Bone marrow smear · Pappenheim-stained · field centered on one cell:
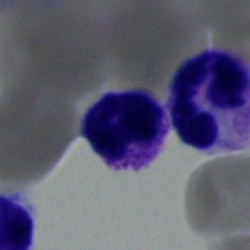
Q: What is shown here?
A: Neutrophil (segmented).